Bone marrow aspirate smear:
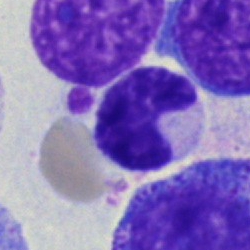 This is a band neutrophil.